Bone marrow aspirate smear:
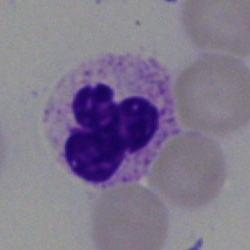Specimen: bone marrow aspirate smear.
Morphological class: neutrophil (segmented).